Bone marrow smear — 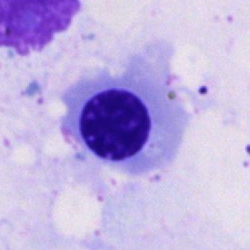Q: What cell is this?
A: It is a nucleated red blood cell.